Bone marrow smear — 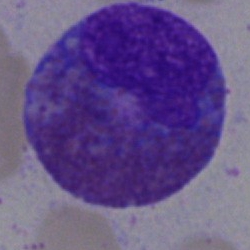

Q: What is shown here?
A: This is an eosinophilic granulocyte.